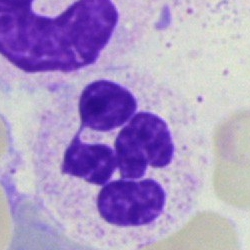Bone marrow aspirate smear, cell at the center — segmented neutrophil.